Single-cell crop. May-Grünwald-Giemsa/Pappenheim stain. Bone marrow smear.
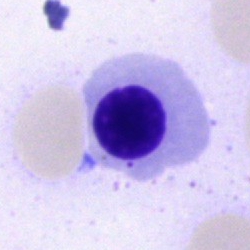

Specimen: bone marrow aspirate smear.
Classification: normoblast.